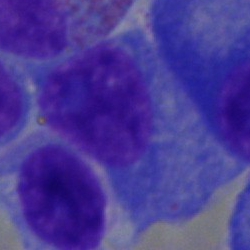Specimen: bone marrow smear.
Cell: plasmacyte.
Lineage: lymphoid.